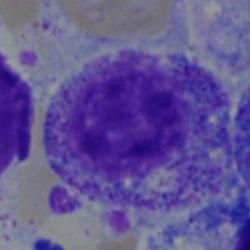Specimen: bone marrow aspirate smear.
Classification: myelocyte.